Bone marrow aspirate smear
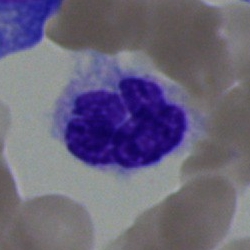
Morphology → monocyte.